Cropped around one cell · bone marrow smear · brightfield microscopy, 40× oil immersion — 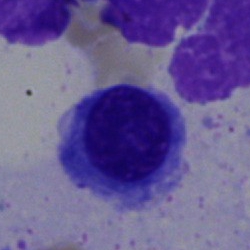
Specimen: bone marrow aspirate smear.
Classification: erythroblast.
Lineage: erythroid.